Bone marrow smear: 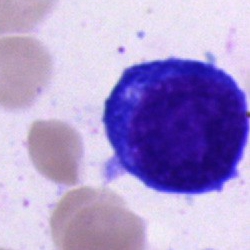 Showing a normoblast.